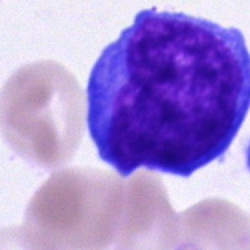

Cell type = blast.